Cell of interest centered in the field · bone marrow aspirate smear:
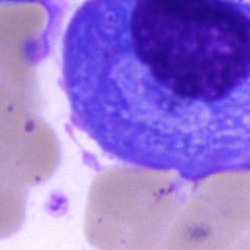

A plasmacyte.